Field centered on one cell; 40× oil immersion; bone marrow smear.
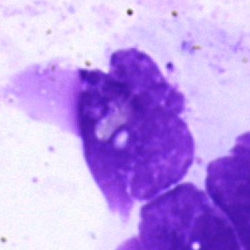This is an artefact.